Cell of interest centered in the field; peripheral blood smear; image size 400×400
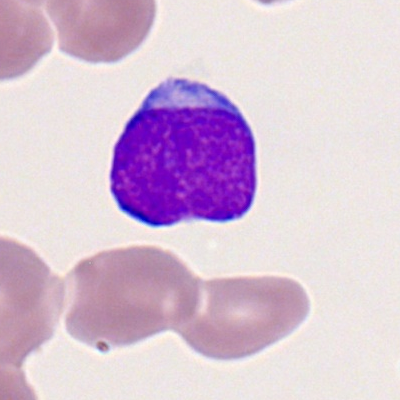
Showing a myeloblast.